Bone marrow aspirate smear · cropped around one cell
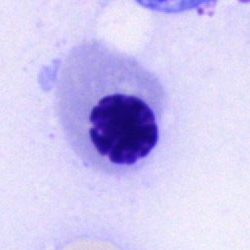 Showing an erythroblast.